Bone marrow aspirate smear; 250 by 250 pixels; May-Grünwald-Giemsa/Pappenheim stain: 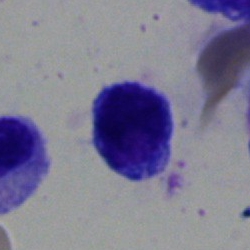
Cell at the center identified as a lymphocyte.